Bone marrow smear — 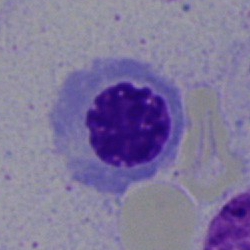This is a nucleated red cell.